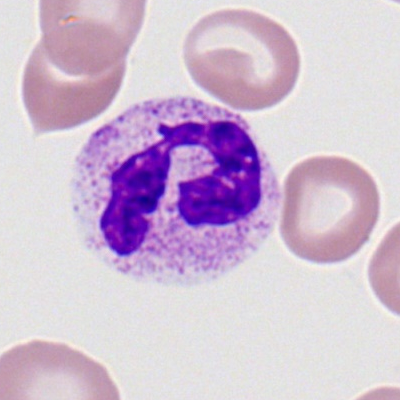
The cell is neutrophil (segmented).